Field centered on one cell · peripheral blood film.
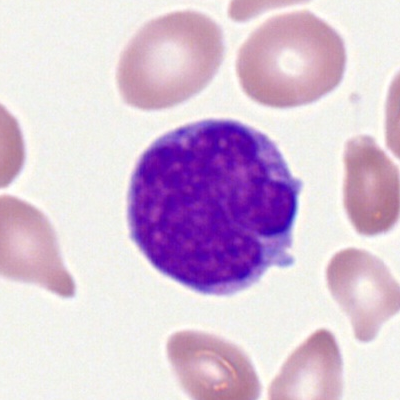The cell shown is a myeloid blast.